Bone marrow aspirate smear:
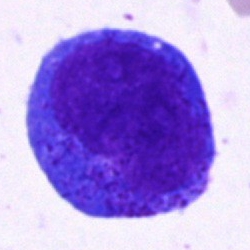 Q: What type of cell is this?
A: It is a promyelocyte.